Peripheral blood smear; May Grünwald-Giemsa stain — 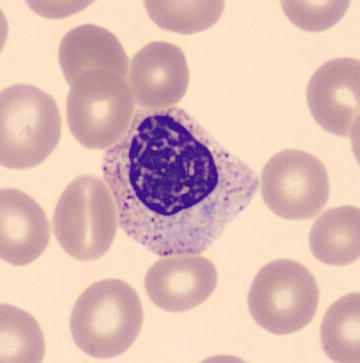
Cell at the center identified as a metamyelocyte.